Bone marrow smear · May-Grünwald-Giemsa stain · 250 by 250 pixels.
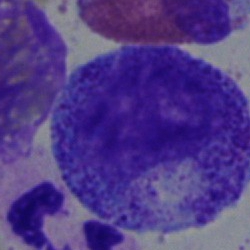

Progranulocyte.